May-Grünwald-Giemsa/Pappenheim stain. Bone marrow smear. Field centered on one cell:
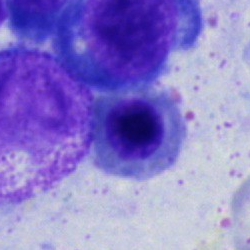Morphological class: erythroblast.